Bone marrow aspirate smear.
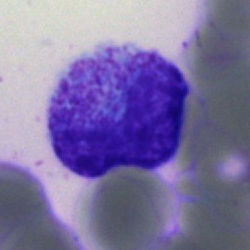
Q: Identify the cell.
A: Band neutrophil.